Bone marrow smear:
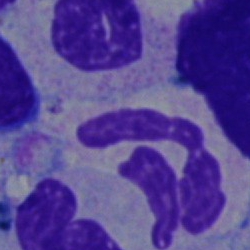

Morphological class — polymorphonuclear neutrophil.